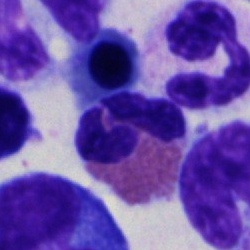 Cell: eosinophilic granulocyte.